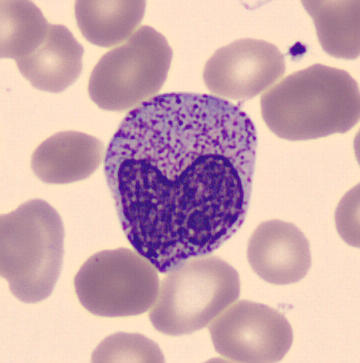

Morphological class: metamyelocyte.